Bone marrow aspirate smear
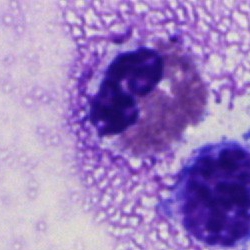Q: What type of cell is this?
A: This is an eosinophil.